Bone marrow aspirate smear. 250×250 — 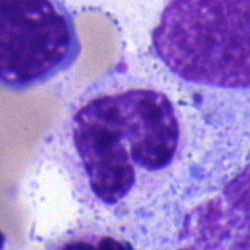Cell: neutrophil (band).